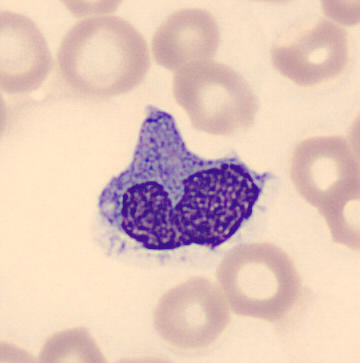 Peripheral blood smear showing a monocyte.